Bone marrow aspirate smear: 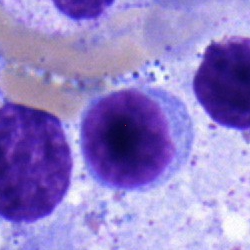 This is a lymphocyte.